Bone marrow aspirate smear · May-Grünwald-Giemsa/Pappenheim stain
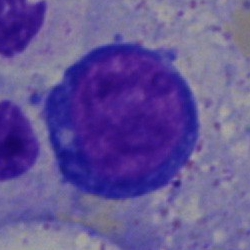

This is a nucleated red blood cell.